Bone marrow smear.
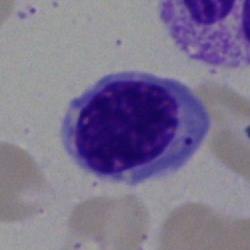
Morphology consistent with a nucleated red blood cell.